Bone marrow smear
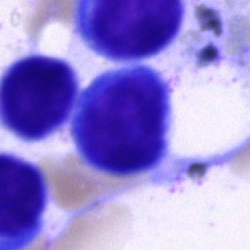 Impression — lymphocyte.